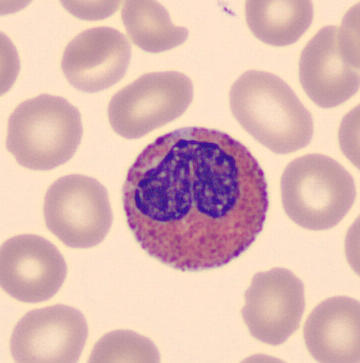Cell type: eosinophil.
Acquisition: May Grünwald-Giemsa stain. Peripheral blood film.